Bone marrow smear — 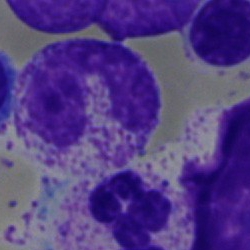 Specimen: bone marrow aspirate smear.
Classification: band-form neutrophil.
Lineage: myeloid.